Bone marrow aspirate smear — 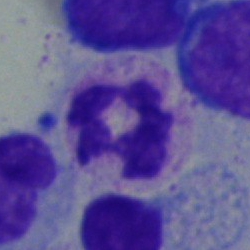

Neutrophil (segmented).